Bone marrow aspirate smear.
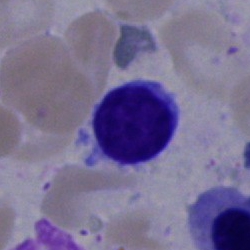Q: What cell is this?
A: Lymphocyte.